40× oil immersion. Bone marrow aspirate smear — 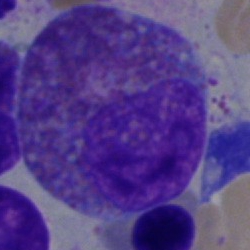
Eosinophilic granulocyte.